Bone marrow smear: 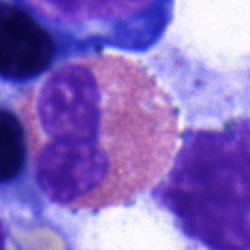An eosinophilic granulocyte.